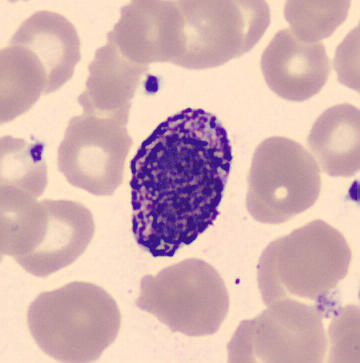Morphology consistent with a basophil. Image: Peripheral blood smear.